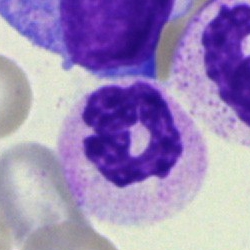Morphology consistent with a polymorphonuclear neutrophil.